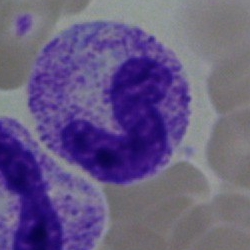The cell is band neutrophil.